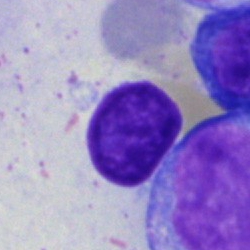 Impression → artifact.